Bone marrow smear — 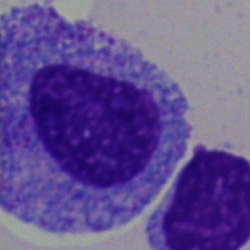
Showing a promyelocyte.